Bone marrow smear: 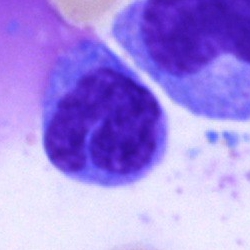

Specimen: bone marrow aspirate smear.
Classification: monocyte.